May-Grünwald-Giemsa stain · bone marrow aspirate smear
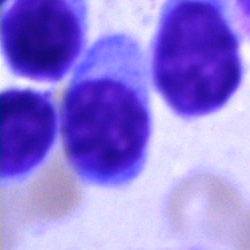 Q: What is the morphological classification of this cell?
A: Lymphocyte.